Romanowsky-stained · peripheral blood smear
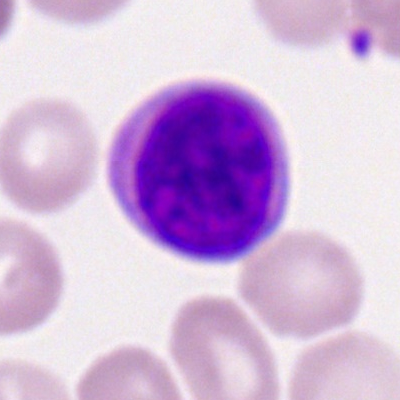 A lymphocyte.